Bone marrow smear: 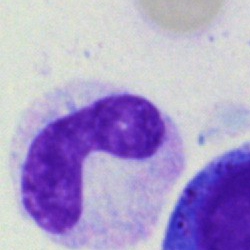

Classification — neutrophil (band).